Bone marrow smear; 250×250; brightfield microscopy, 40× oil immersion:
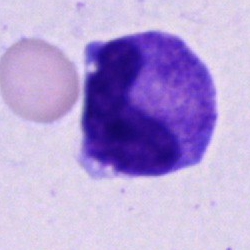 An unidentifiable cell.